Brightfield microscopy, 40× oil immersion · bone marrow aspirate smear:
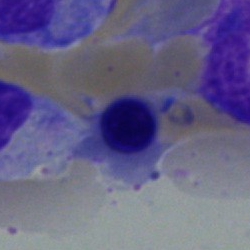
Morphology consistent with a nucleated red blood cell.